Brightfield microscopy, 40× oil immersion. Bone marrow smear: 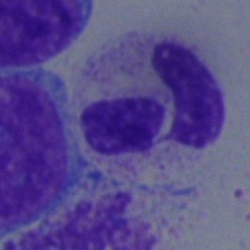
Specimen: bone marrow aspirate smear.
Classification: segmented neutrophil.
Lineage: myeloid.